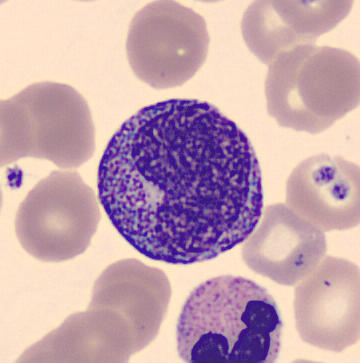
{"cell_type": "progranulocyte", "lineage": "myeloid"}